40× oil immersion. 250 by 250 pixels. Bone marrow aspirate smear — 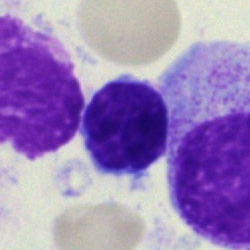
This is a lymphocyte.